Bone marrow smear: 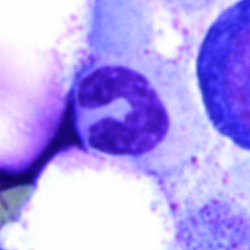 Q: What cell is this?
A: This is a neutrophil (segmented).